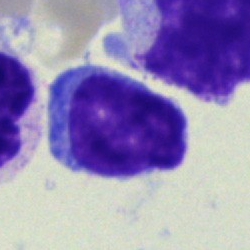 Q: What type of cell is this?
A: This is a lymphocyte.